Bone marrow aspirate smear. Brightfield, 40× oil-immersion objective: 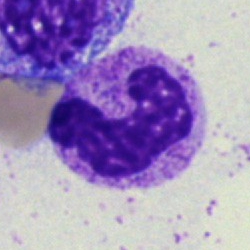

Morphology consistent with a band neutrophil.